Bone marrow aspirate smear; May-Grünwald-Giemsa stain
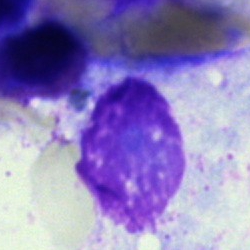
Cell = artefact.